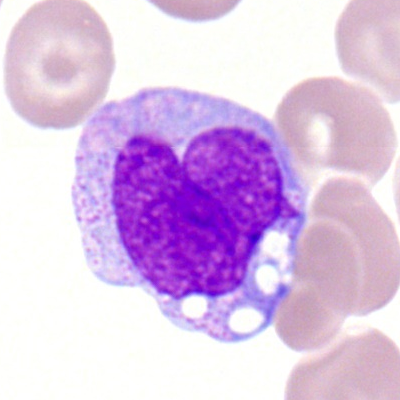

Q: What type of cell is this?
A: A monocyte.